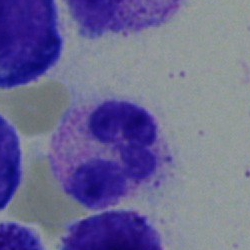 Q: What is the morphological classification of this cell?
A: A polymorphonuclear neutrophil.